Bone marrow aspirate smear; single-cell crop: 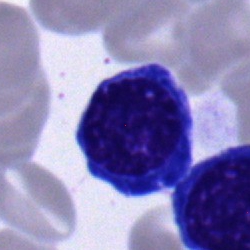 Lymphocyte.